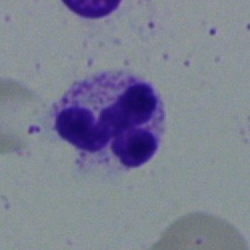 Q: What type of cell is this?
A: This is a segmented neutrophil.